MGG-stained. Bone marrow aspirate smear. 40× objective, oil immersion: 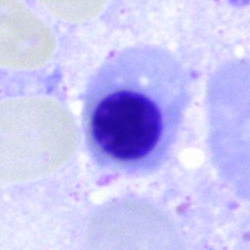

Classification — nucleated red cell.